Bone marrow aspirate smear:
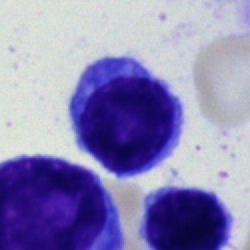This is a lymphocyte.